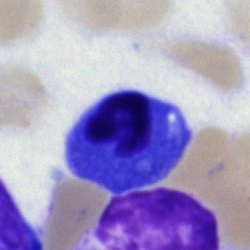
An artifact.